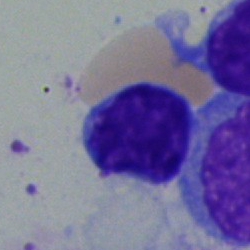
Morphology — lymphocyte.